Bone marrow aspirate smear
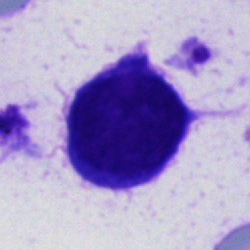Q: Which cell type is shown here?
A: Unidentifiable cell.